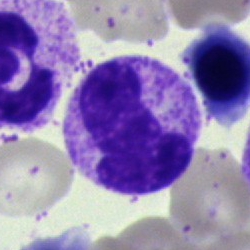

Cell type — band neutrophil.